Peripheral blood film.
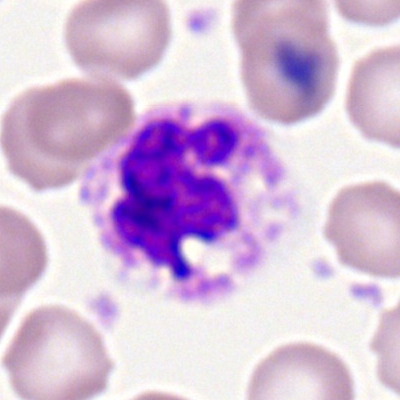Q: Which cell type is shown here?
A: Segmented neutrophil.